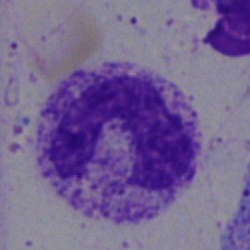
Q: What type of cell is this?
A: A neutrophil (segmented).